Bone marrow aspirate smear: 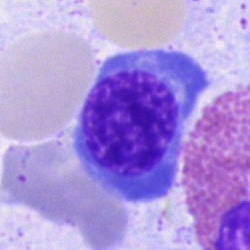
Cell at the center identified as an erythroblast.